Bone marrow smear · 250 by 250 pixels · Pappenheim-stained
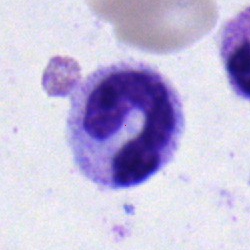
Specimen: bone marrow aspirate smear.
Cell: band neutrophil.